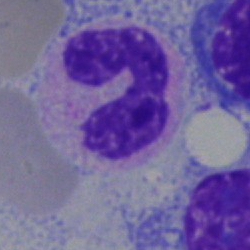 Q: Identify the cell.
A: A polymorphonuclear neutrophil.